Bone marrow smear; 250×250 px.
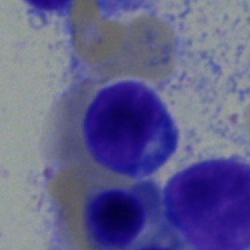

Classification — lymphocyte.